Bone marrow smear; cropped around one cell; 40× oil immersion.
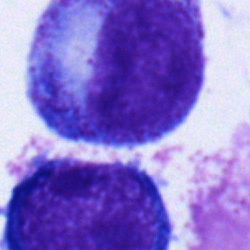Morphological class = progranulocyte.